Bone marrow aspirate smear
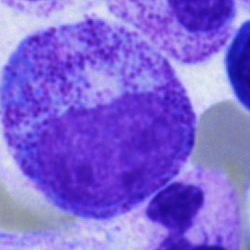The cell shown is a progranulocyte.